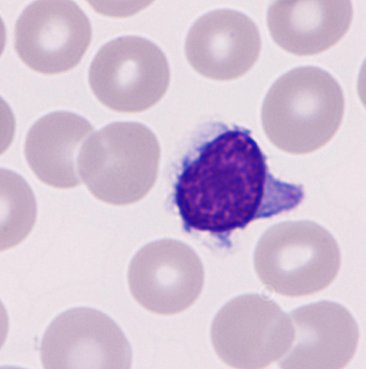 {"cell_type": "lymphocyte"} Peripheral blood film.